Bone marrow aspirate smear.
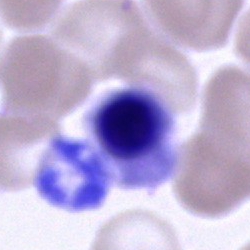 Q: What cell is this?
A: It is an erythroblast.